Image size 250×250 · bone marrow smear: 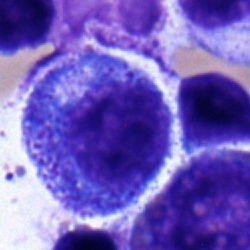
Morphology → progranulocyte.